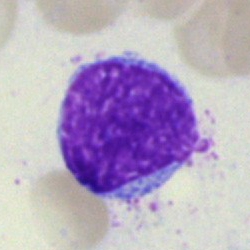 Q: Identify the cell.
A: Blast.